May-Grünwald-Giemsa/Pappenheim stain; bone marrow aspirate smear — 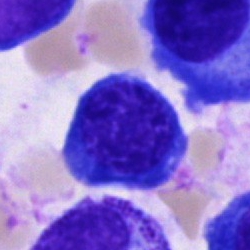

Cell at the center identified as an erythroblast.